Bone marrow aspirate smear — 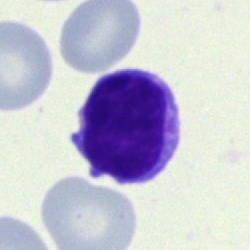Showing a lymphocyte.